Cropped around one cell · bone marrow smear · 250×250.
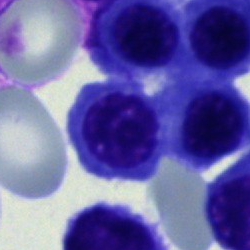 Normoblast.